Single-cell crop; bone marrow aspirate smear.
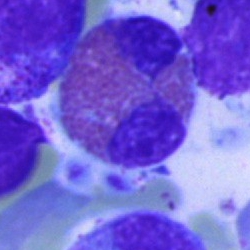Q: What cell is this?
A: It is an eosinophilic granulocyte.